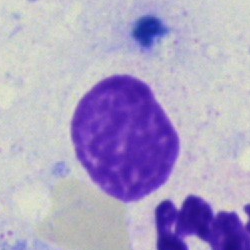 Morphology consistent with an artifact.